Bone marrow aspirate smear.
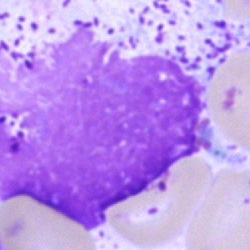
Morphology → artefact.